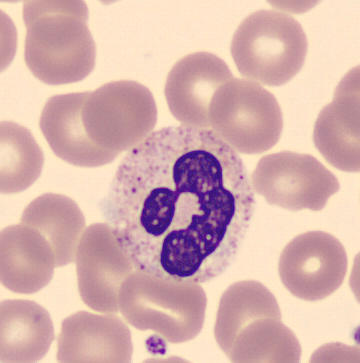
Morphology consistent with a polymorphonuclear neutrophil.

Preparation: Peripheral blood smear.